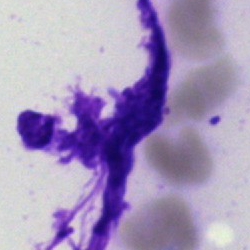

{"cell_type": "artefact"}